Bone marrow aspirate smear: 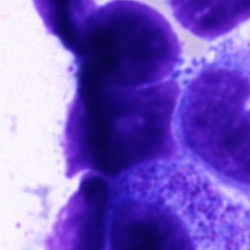 Cell at the center identified as an artifact.